Bone marrow smear — 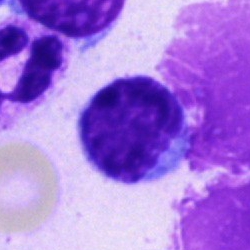

{"cell_type": "lymphocyte", "lineage": "lymphoid"}